Field centered on one cell · bone marrow aspirate smear:
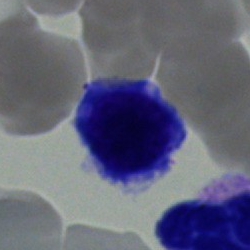

Cell = lymphocyte.